Brightfield microscopy, 40× oil immersion · bone marrow aspirate smear:
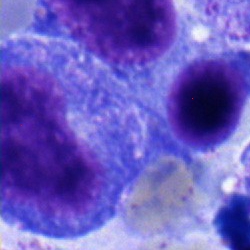 The cell type is promyelocyte.